40× objective, oil immersion; bone marrow smear — 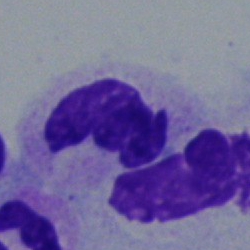

{"cell_type": "neutrophil (segmented)", "lineage": "myeloid"}